Bone marrow smear
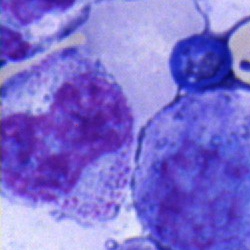

Impression — polymorphonuclear neutrophil.